Bone marrow smear. Field centered on one cell — 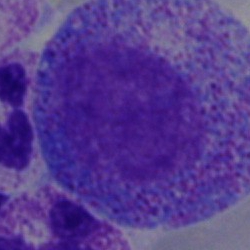Promyelocyte.